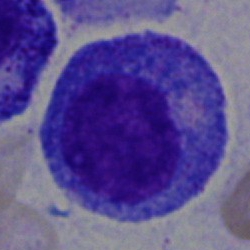

{"cell_type": "progranulocyte"}